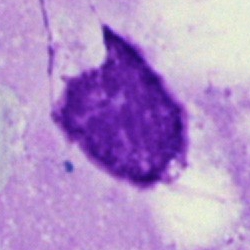

Morphological class — artefact.